Bone marrow smear. 40× objective, oil immersion.
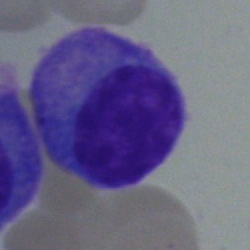

Specimen: bone marrow aspirate smear.
Classification: plasmacyte.
Lineage: lymphoid.